Field centered on one cell. 250×250 px. Bone marrow smear:
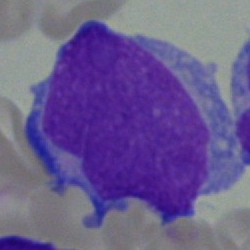Specimen: bone marrow aspirate smear.
Cell type: blast.